Bone marrow aspirate smear.
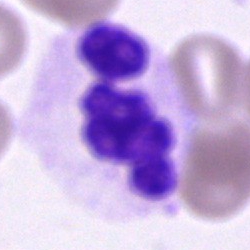 {"cell_type": "neutrophil (segmented)", "lineage": "myeloid"}